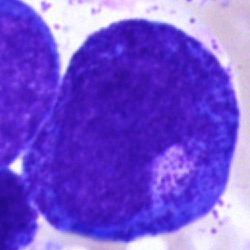

Impression — progranulocyte.